Peripheral blood smear:
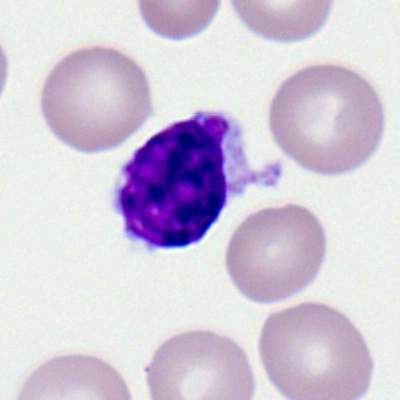 The cell is lymphocyte.